MGG-stained · single-cell crop · bone marrow smear:
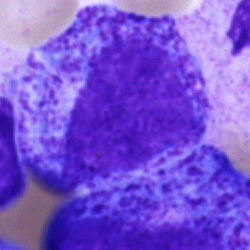Progranulocyte.